Cell of interest centered in the field; bone marrow aspirate smear; Pappenheim-stained: 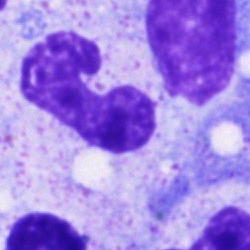

Stab cell.